Bone marrow aspirate smear; image size 250×250; 40× objective, oil immersion.
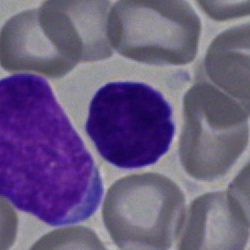

Q: What type of cell is this?
A: A lymphocyte.